250 by 250 pixels · bone marrow aspirate smear · May-Grünwald-Giemsa/Pappenheim stain
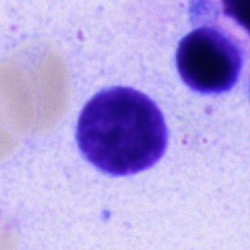 Morphology consistent with a lymphocyte.